Image size 250×250 · bone marrow smear:
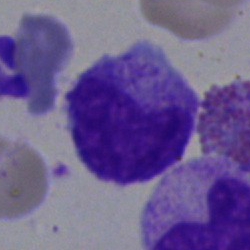 The cell is myelocyte.